Bone marrow aspirate smear. Cropped around one cell.
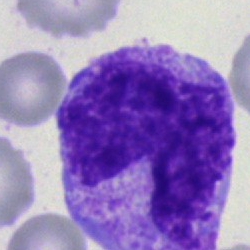
A band neutrophil.